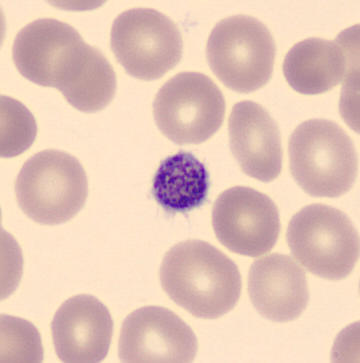 Specimen: peripheral blood film.
Morphological class: platelet (thrombocyte). Image: Automated cell imaging (CellaVision DM96).